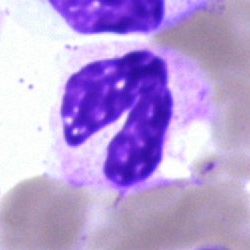 Q: What is the morphological classification of this cell?
A: This is a neutrophil (segmented).